Bone marrow aspirate smear. 250×250 px — 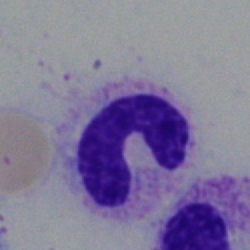

Morphology → stab cell.